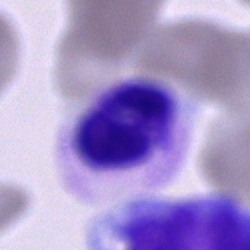 Q: What is shown here?
A: This is an unidentifiable cell.